Cell of interest centered in the field. Bone marrow aspirate smear
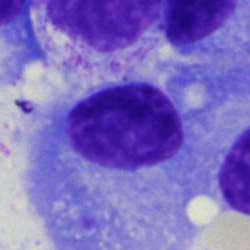

Q: What cell is this?
A: It is a plasmacyte.